Bone marrow smear.
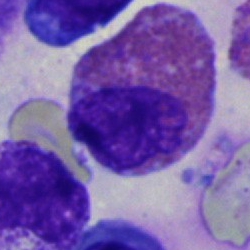Specimen: bone marrow aspirate smear.
Morphological class: eosinophil.
Lineage: myeloid.